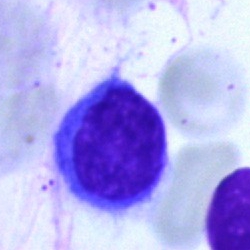

Classification: lymphocyte.